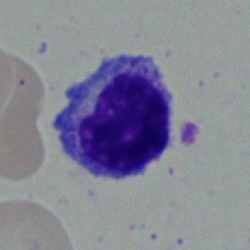

Single-cell crop from a bone marrow smear: lymphocyte.